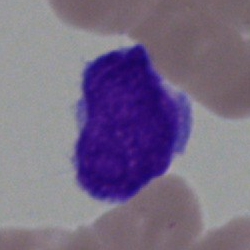
A blast on a bone marrow smear.